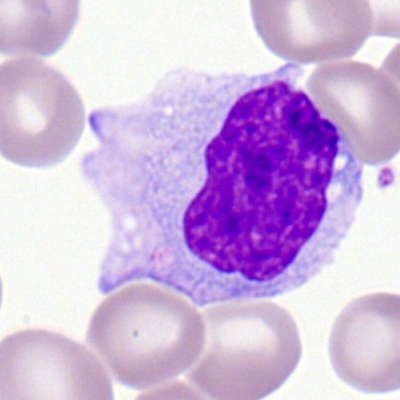Cell at the center identified as a monocyte.